40× oil immersion; bone marrow smear.
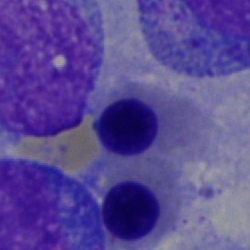 Q: What is shown here?
A: It is a nucleated red blood cell.